Single-cell crop. 40× objective, oil immersion. Bone marrow aspirate smear
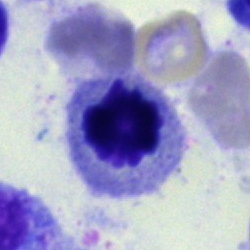

Specimen: bone marrow smear.
Classification: nucleated red blood cell.